Bone marrow aspirate smear
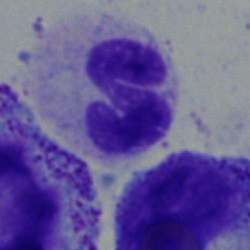Morphological class: segmented neutrophil.